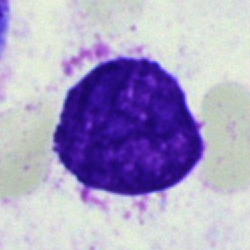

Specimen: bone marrow smear.
Classification: artefact.